Bone marrow aspirate smear: 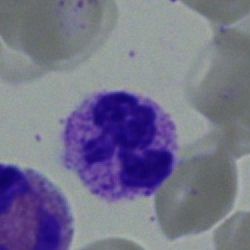Q: What cell is this?
A: This is a polymorphonuclear neutrophil.